Bone marrow aspirate smear
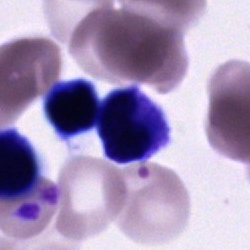 This is an unidentifiable cell.